Bone marrow smear — 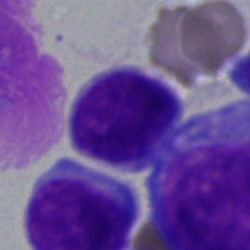 Cell type: lymphocyte.